250×250 px; bone marrow aspirate smear:
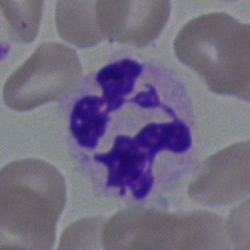The cell shown is a neutrophil (segmented).